40× oil immersion · bone marrow smear
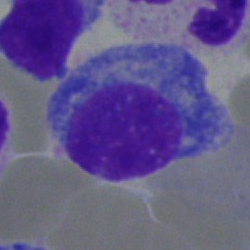
Classification — plasma cell.